250×250 · bone marrow aspirate smear:
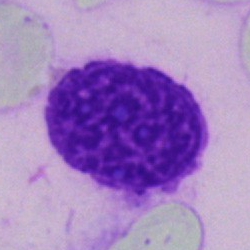
Cell type — artefact.